Bone marrow smear; Pappenheim-stained; 40× oil immersion:
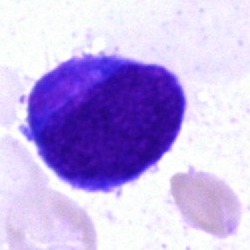
Classification: blast cell.